Bone marrow aspirate smear: 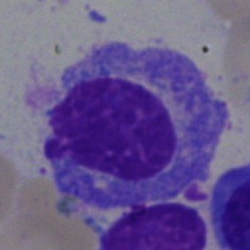
The morphological class is plasma cell.